Bone marrow aspirate smear: 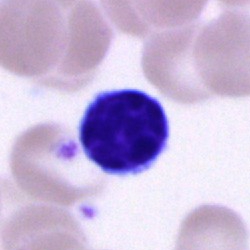 Cell at the center identified as a lymphocyte.